Bone marrow aspirate smear: 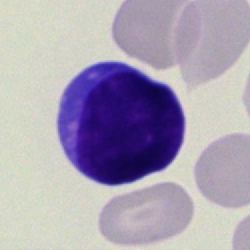 Specimen: bone marrow aspirate smear.
Morphological class: lymphocyte.
Lineage: lymphoid.